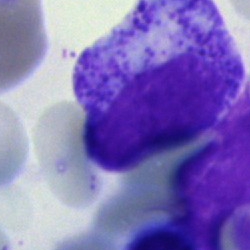{"cell_type": "progranulocyte", "lineage": "myeloid"}